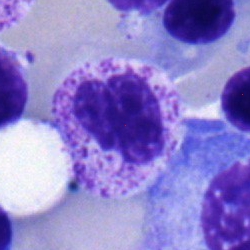 {"cell_type": "neutrophil (segmented)", "lineage": "myeloid"}